Pappenheim-stained; bone marrow aspirate smear: 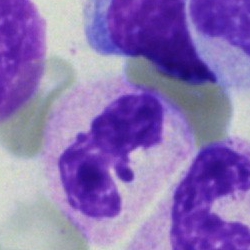The cell shown is a neutrophil (segmented).